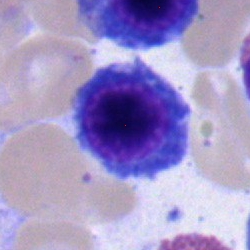 Q: What type of cell is this?
A: This is an erythroblast.